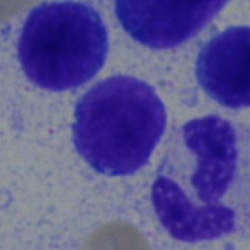Neutrophil (segmented).